Bone marrow smear
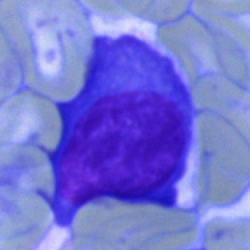

Showing a plasma cell.